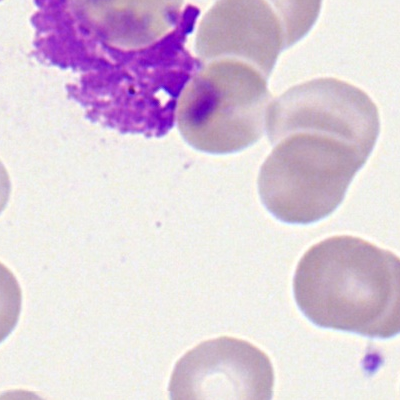

Cell at the center identified as a basophilic granulocyte.